Bone marrow aspirate smear; single-cell crop.
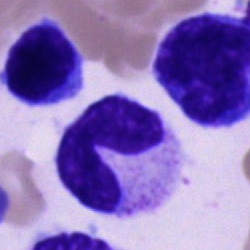

Neutrophil (band).